Bone marrow smear.
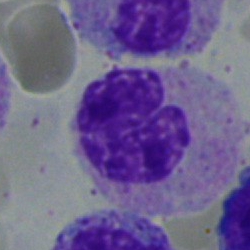
Impression — band neutrophil.